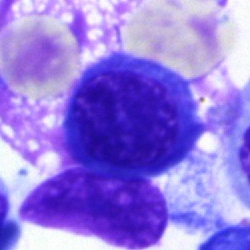Normoblast.